Bone marrow aspirate smear.
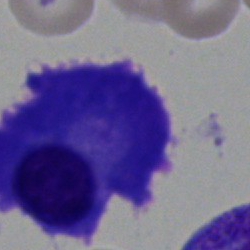 The cell shown is a plasmacyte.